Pappenheim-stained · bone marrow smear.
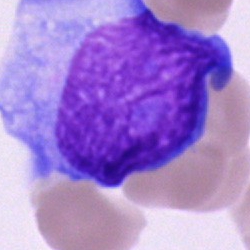Q: What is shown here?
A: It is a blast.